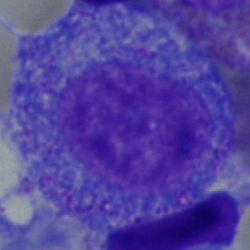Bone marrow aspirate smear, cell at the center — promyelocyte.